Bone marrow aspirate smear.
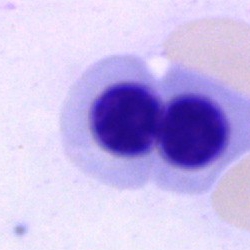This is a normoblast.